Image size 250×250; bone marrow smear.
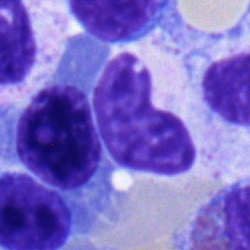

Morphology → neutrophil (band).